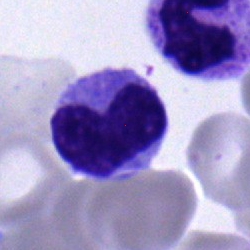 Cell type — stab cell.